Bone marrow smear: 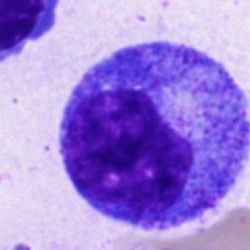
Q: What is the morphological classification of this cell?
A: This is a progranulocyte.